Bone marrow aspirate smear: 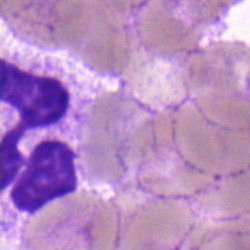Q: What cell is this?
A: It is a neutrophil (segmented).